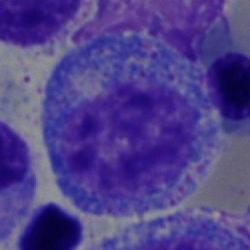
Promyelocyte.